Bone marrow aspirate smear: 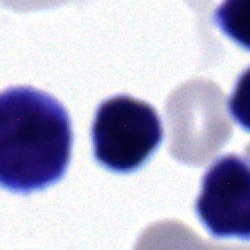
The cell shown is a lymphocyte.